Pappenheim-stained. Bone marrow aspirate smear:
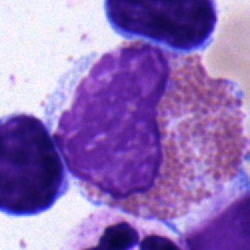 The morphological class is eosinophil.